Bone marrow smear. 40× objective, oil immersion: 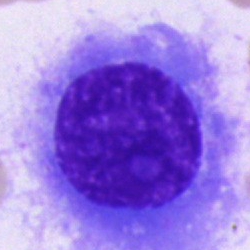Impression — plasmacyte.